Cropped around one cell · bone marrow smear · May-Grünwald-Giemsa stain — 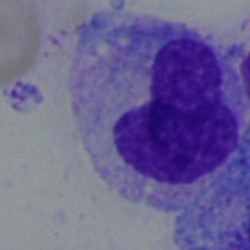A monocyte.